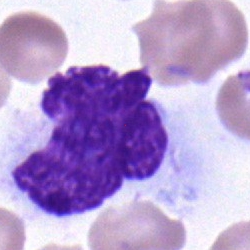

Cell = monocyte.